250×250 · cropped around one cell · bone marrow aspirate smear.
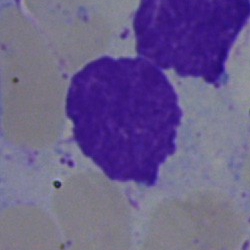

Q: What is shown here?
A: An artifact.